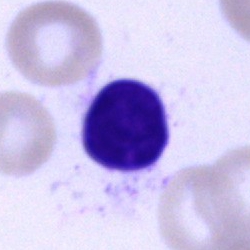Morphological class — lymphocyte.